Bone marrow aspirate smear; MGG-stained:
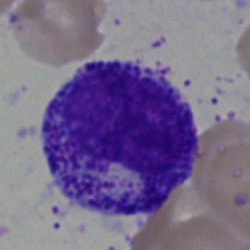 The morphological class is myelocyte.